Bone marrow smear:
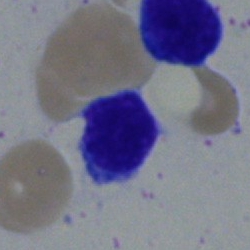A lymphocyte.